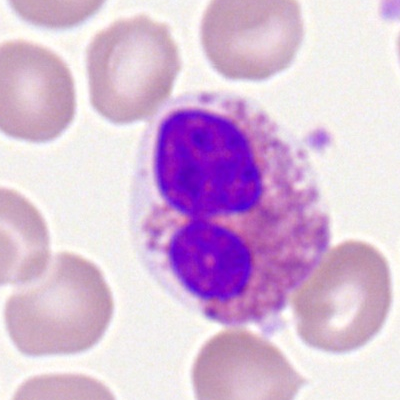 Cell type: eosinophilic granulocyte.